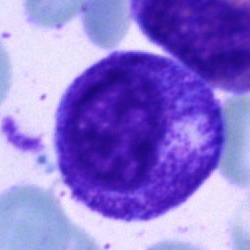Impression → promyelocyte.